40× objective, oil immersion; bone marrow aspirate smear
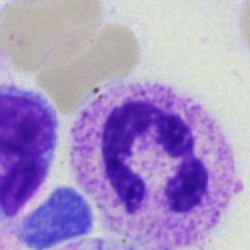Q: What is the morphological classification of this cell?
A: A neutrophil (segmented).